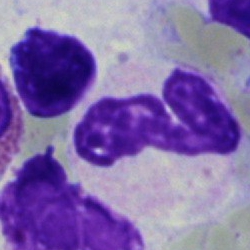

Cell at the center identified as a neutrophil (band).